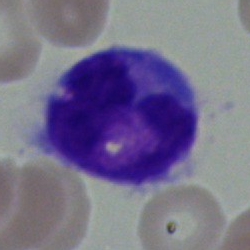Specimen: bone marrow aspirate smear.
Cell: monocyte.